40× oil immersion · bone marrow smear · 250×250: 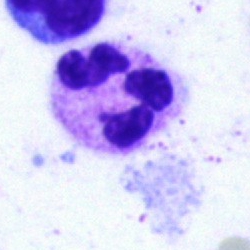 Classification: neutrophil (segmented).